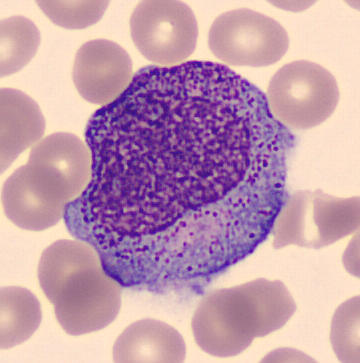 Peripheral blood smear. Cell type = progranulocyte.